Image size 250×250; bone marrow smear; MGG-stained — 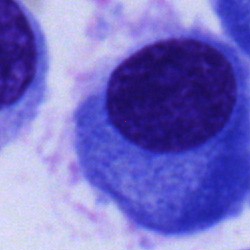 {"cell_type": "plasmacyte", "lineage": "lymphoid"}